Image size 400×400. Peripheral blood film: 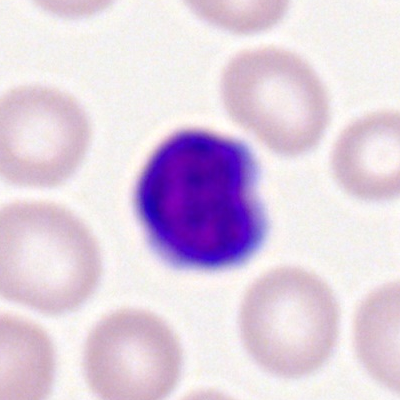
{"cell_type": "typical lymphocyte", "lineage": "lymphoid"}